Bone marrow smear — 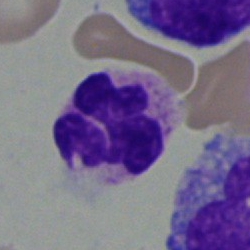 The cell is polymorphonuclear neutrophil.